Bone marrow aspirate smear.
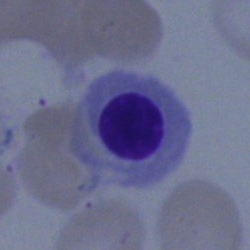 Morphology consistent with a nucleated red cell.